Bone marrow smear
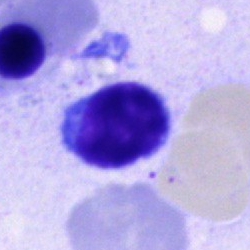

Morphology — lymphocyte.